Bone marrow smear; May-Grünwald-Giemsa/Pappenheim stain; 250 by 250 pixels: 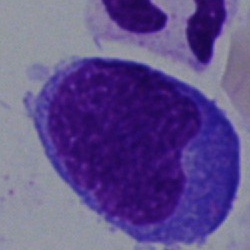
The cell shown is a promyelocyte.